May-Grünwald-Giemsa stain · bone marrow smear · 250 by 250 pixels — 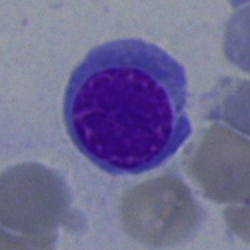
Q: What is shown here?
A: It is a nucleated red cell.